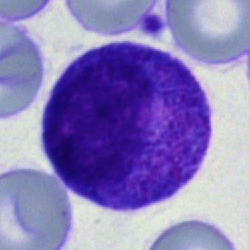
Progranulocyte.